Cropped around one cell; 250×250; bone marrow smear:
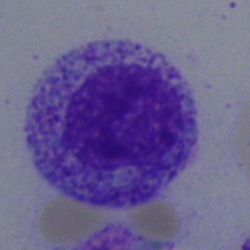

Q: What type of cell is this?
A: It is a myelocyte.